Bone marrow smear
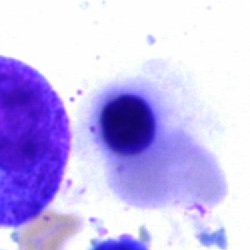
The cell shown is an erythroblast.